Brightfield microscopy, 40× oil immersion; 250×250; bone marrow aspirate smear: 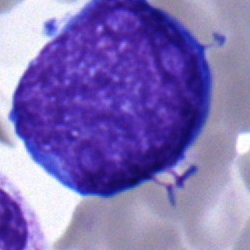Morphology consistent with a blast.